Image size 400×400 · 100× oil immersion, 14.14 px/µm · peripheral blood film — 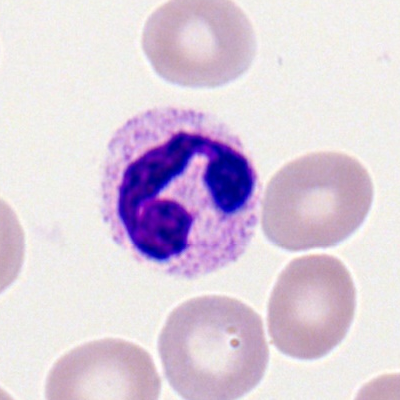 Specimen: peripheral blood smear.
Morphological class: segmented neutrophil.